Bone marrow smear:
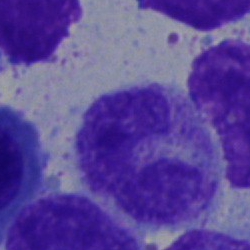Morphology — band-form neutrophil.